May-Grünwald-Giemsa stain; bone marrow aspirate smear — 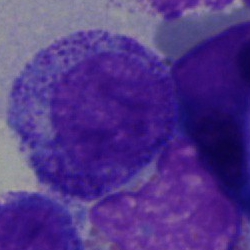
Cell: promyelocyte.